Bone marrow aspirate smear · 250×250 px:
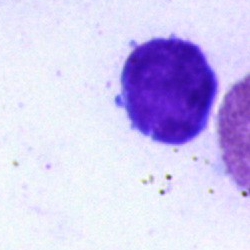Morphology consistent with a lymphocyte.